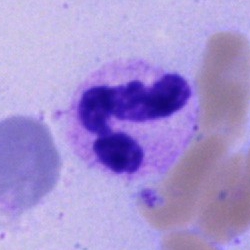 A polymorphonuclear neutrophil on a bone marrow smear.